Peripheral blood smear:
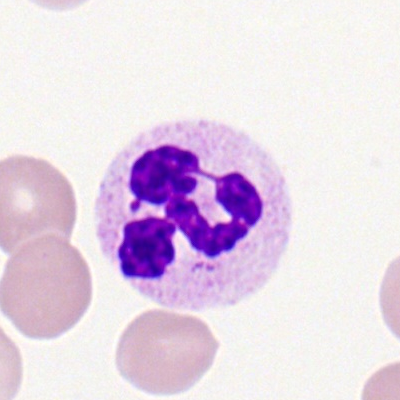 Specimen: peripheral blood film.
Morphological class: polymorphonuclear neutrophil.
Lineage: myeloid.